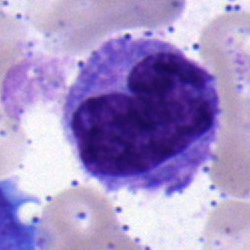

Q: What type of cell is this?
A: This is a neutrophil (band).